Bone marrow smear. Cropped around one cell: 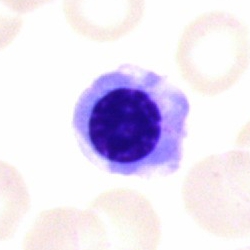 Showing a nucleated red blood cell.